Bone marrow smear: 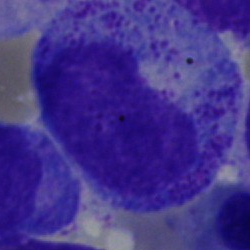

Morphology — promyelocyte.